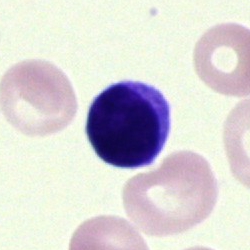The classification is lymphocyte.